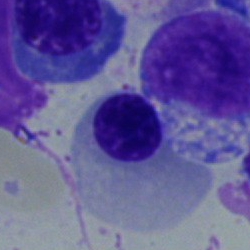 Morphology → nucleated red cell.